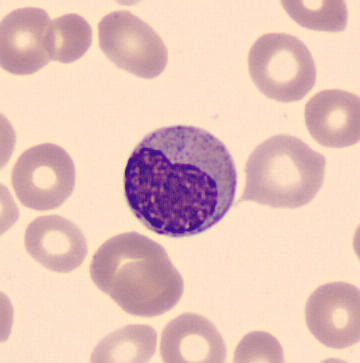
Peripheral blood smear.

{"cell_type": "metamyelocyte", "lineage": "myeloid"}